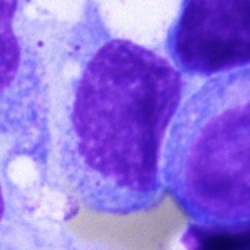 A blast.